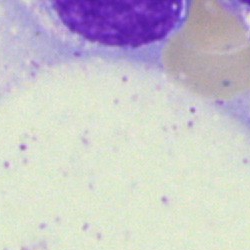
Cell at the center identified as an artefact.